Single-cell crop. Bone marrow smear. Brightfield, 40× oil-immersion objective.
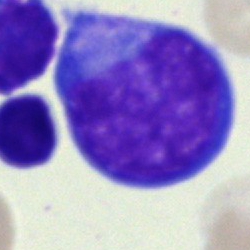 Q: Identify the cell.
A: This is a blast.